Bone marrow aspirate smear; 250×250 — 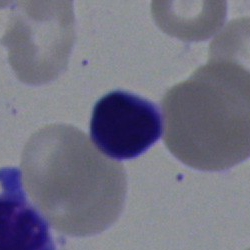

Morphology → lymphocyte.